Bone marrow aspirate smear; single-cell crop; 250×250 — 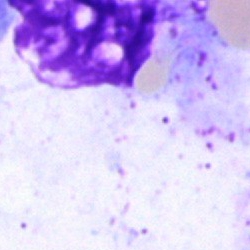

This is an artefact.